Peripheral blood smear.
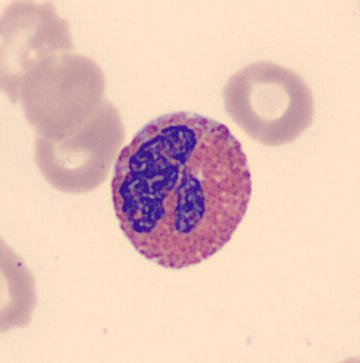
Eosinophilic granulocyte.